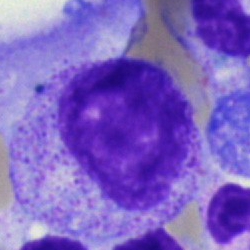 Showing a myelocyte.